Single-cell crop · May-Grünwald-Giemsa stain · bone marrow smear: 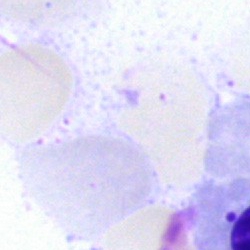

Artifact.